Bone marrow smear; single-cell crop.
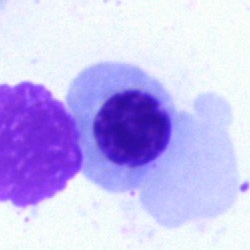The cell is erythroblast.